Bone marrow aspirate smear
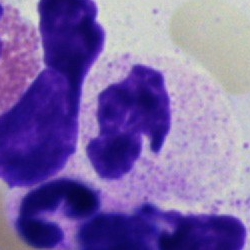

Cell type — segmented neutrophil.